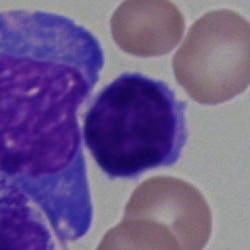Q: What type of cell is this?
A: It is a lymphocyte.